Bone marrow smear.
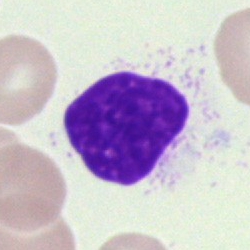

Q: What is shown here?
A: An artifact.